Bone marrow aspirate smear. Single-cell crop:
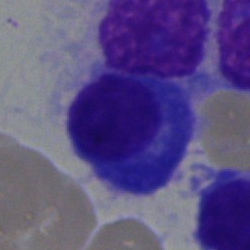
Showing a plasma cell.